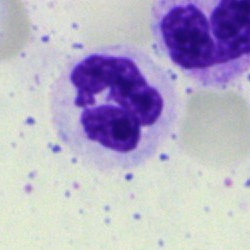{"cell_type": "segmented neutrophil", "lineage": "myeloid"}